Peripheral blood film · 400×400 · cell of interest centered in the field — 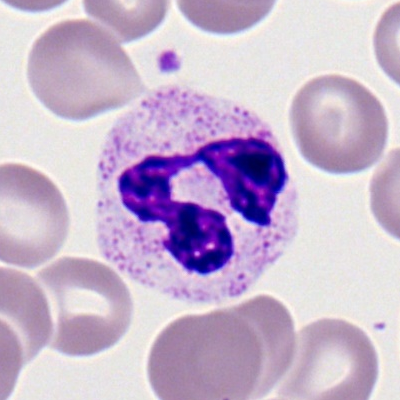 Q: Which cell type is shown here?
A: A segmented neutrophil.